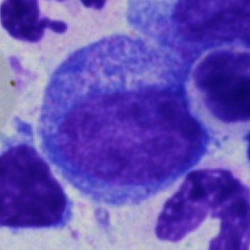Morphology — promyelocyte.